Bone marrow aspirate smear
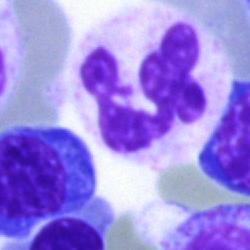

Q: What is shown here?
A: This is a segmented neutrophil.